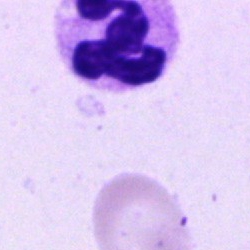
Q: Identify the cell.
A: Neutrophil (segmented).